Bone marrow aspirate smear
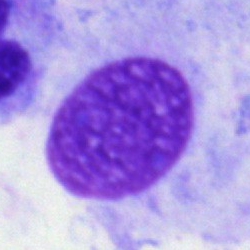 Morphology consistent with an artifact.